Peripheral blood smear. Field centered on one cell. 100× objective, oil immersion — 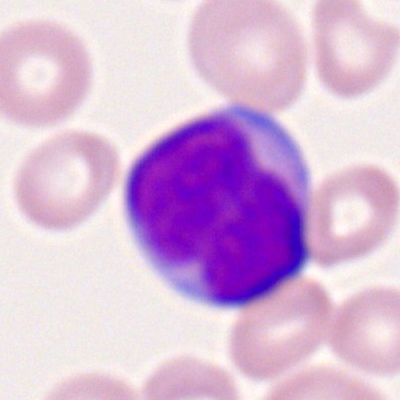Morphological class: myeloid blast.